Bone marrow aspirate smear: 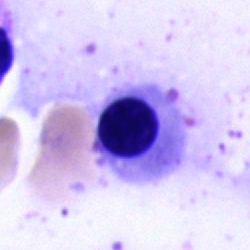
Morphology → blast.